Brightfield, 40× oil-immersion objective. Bone marrow smear.
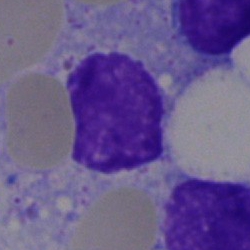Q: What is shown here?
A: This is an artifact.